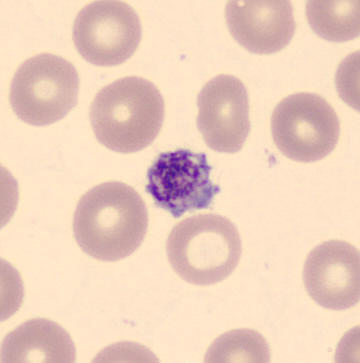 Specimen: peripheral blood smear.
Classification: platelet (thrombocyte). Imaged on a CellaVision DM96 analyser; MGG-stained.